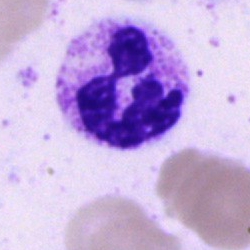
Specimen: bone marrow aspirate smear.
Cell: segmented neutrophil.
Lineage: myeloid.